250×250 · bone marrow smear · Pappenheim-stained — 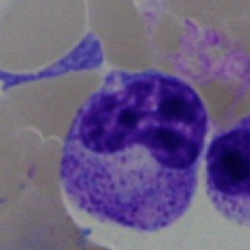
Showing a metamyelocyte.